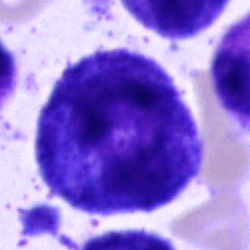Morphology → progranulocyte.